Bone marrow smear:
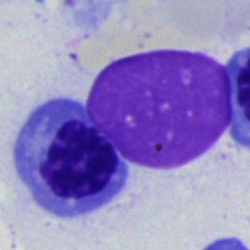 A normoblast.